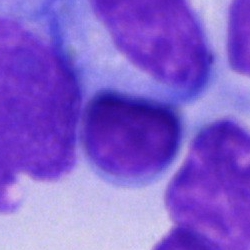
The morphological class is unidentifiable cell.